40× oil immersion; bone marrow smear; Pappenheim-stained: 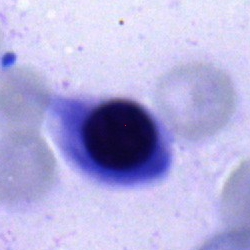

Impression — erythroblast.